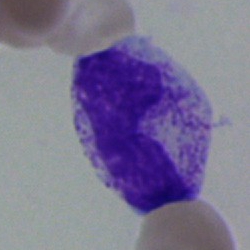Bone marrow smear showing a metamyelocyte.